Bone marrow aspirate smear; May-Grünwald-Giemsa stain: 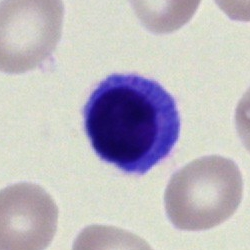
Lymphocyte.